Bone marrow aspirate smear:
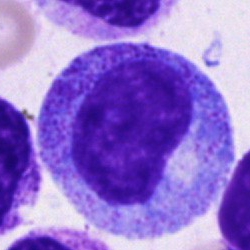
This is a promyelocyte.